Peripheral blood film.
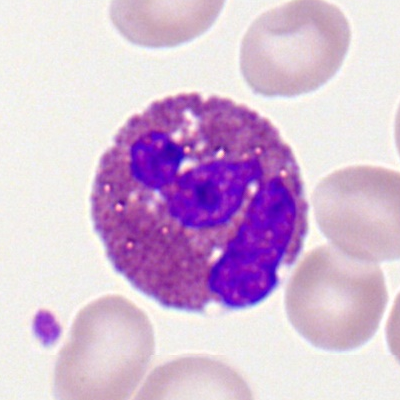 Impression — eosinophil.